Bone marrow smear: 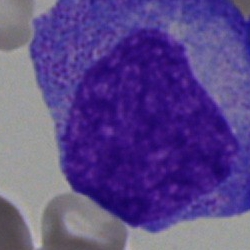 Q: What type of cell is this?
A: Progranulocyte.